Romanowsky stain · M8 digital microscope (Precipoint), 100× oil immersion · peripheral blood smear: 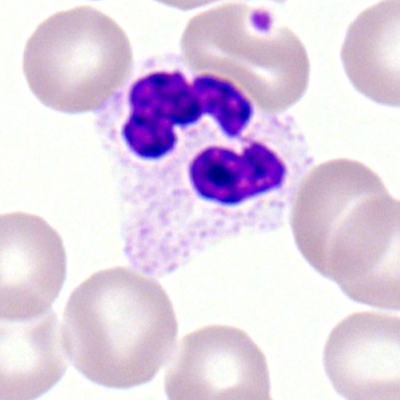 Morphology → neutrophil (segmented).